Image size 250×250. Bone marrow aspirate smear:
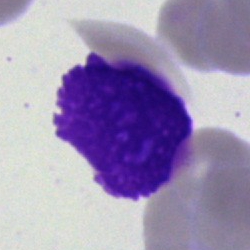 Classification = artifact.